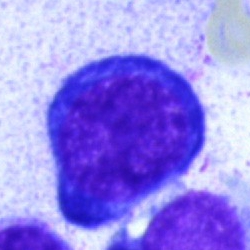Q: What is the morphological classification of this cell?
A: It is a normoblast.